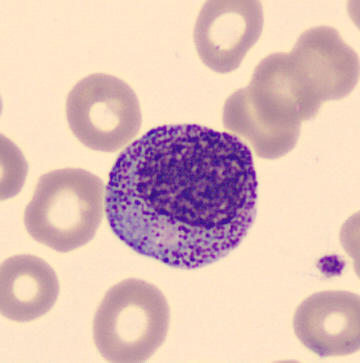
Image: MGG-stained; peripheral blood film. The cell shown is a myelocyte.